Bone marrow smear. Single-cell crop — 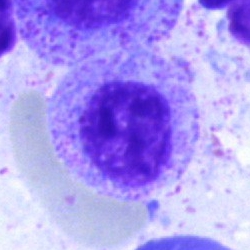The cell type is myelocyte.